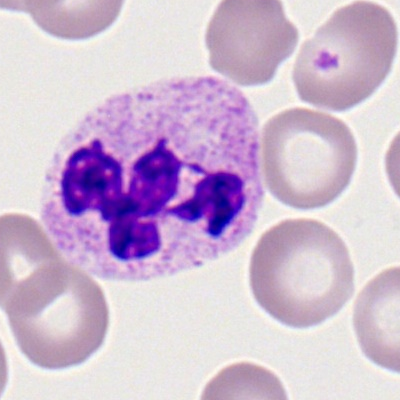Q: What is shown here?
A: This is a segmented neutrophil.